250 by 250 pixels · bone marrow aspirate smear:
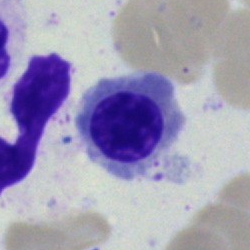

Morphology consistent with a nucleated red cell.